Bone marrow aspirate smear: 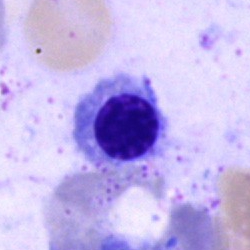
This is a nucleated red blood cell.